Brightfield, 100× oil-immersion objective · cropped around one cell · peripheral blood smear: 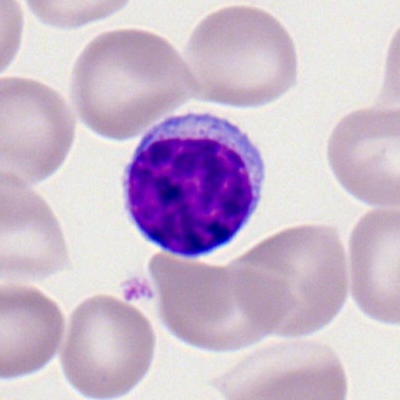Q: Identify the cell.
A: This is a lymphocyte.